Bone marrow smear. May-Grünwald-Giemsa stain:
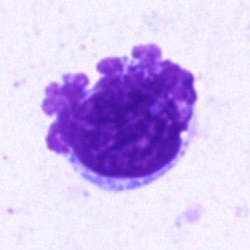

Morphological class — artefact.